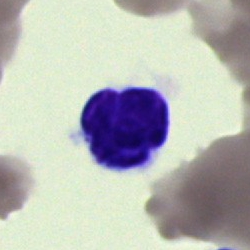 Bone marrow aspirate smear, cell at the center — unidentifiable cell.